Bone marrow aspirate smear — 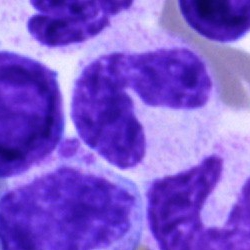Morphological class = band-form neutrophil.